Bone marrow smear — 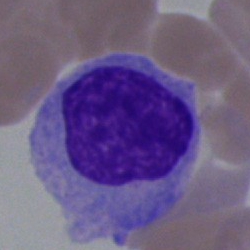
Q: What is the morphological classification of this cell?
A: A blast cell.